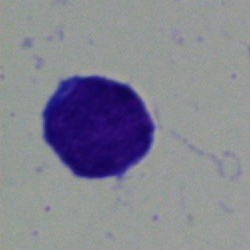 Bone marrow smear showing a lymphocyte.